250×250 · bone marrow aspirate smear — 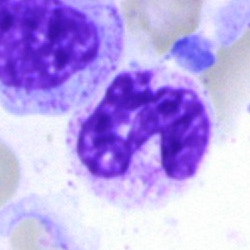 Morphological class = stab cell.